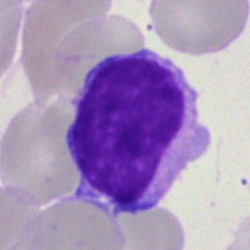 Q: Identify the cell.
A: This is a lymphocyte.